Bone marrow aspirate smear · MGG-stained: 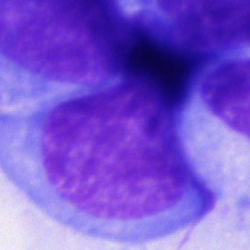

A blast cell.